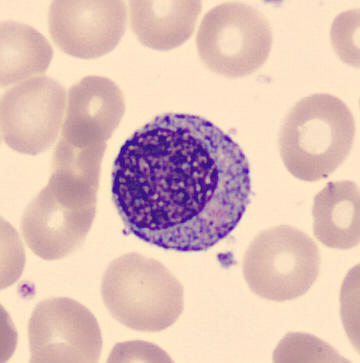

Morphology → myelocyte. Peripheral blood film. MGG stain.